Bone marrow aspirate smear: 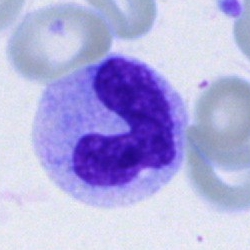
{"cell_type": "segmented neutrophil"}